Bone marrow aspirate smear · May-Grünwald-Giemsa stain · 250×250
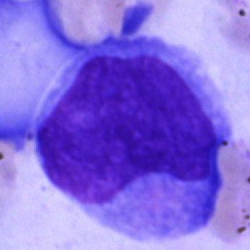

Specimen: bone marrow smear.
Morphological class: blast.